40× objective, oil immersion · bone marrow aspirate smear · image size 250×250.
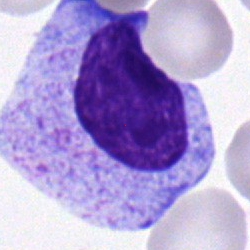 Q: What is the morphological classification of this cell?
A: A promyelocyte.